Bone marrow aspirate smear · cell of interest centered in the field
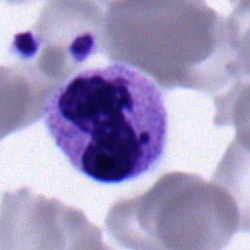Classification = segmented neutrophil.